Single-cell crop · bone marrow aspirate smear:
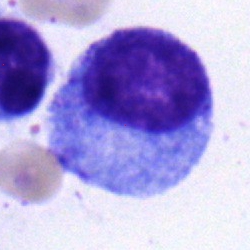
The cell shown is a promyelocyte.